250×250 · bone marrow aspirate smear.
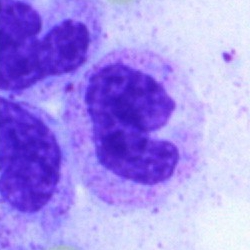 Q: What cell is this?
A: Neutrophil (band).